Bone marrow smear:
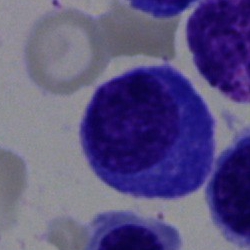Specimen: bone marrow smear.
Cell: plasma cell.